Romanowsky-stained. Peripheral blood film
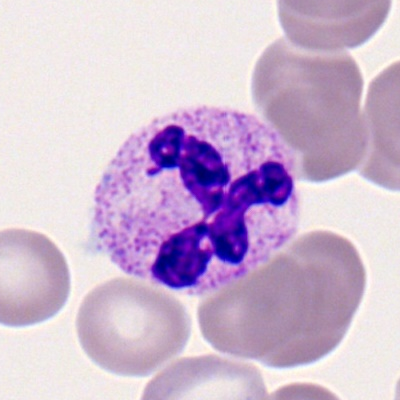 Morphology → neutrophil (segmented).